Bone marrow smear — 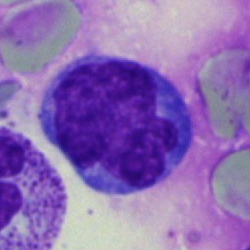

Q: What cell is this?
A: A monocyte.